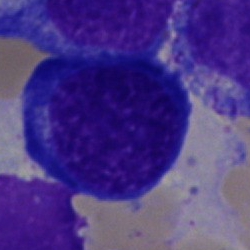Specimen: bone marrow aspirate smear.
Cell: normoblast.